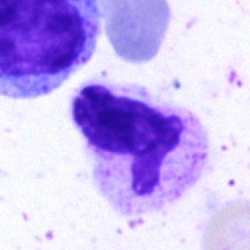 {"cell_type": "segmented neutrophil"}